Peripheral blood smear; field centered on one cell:
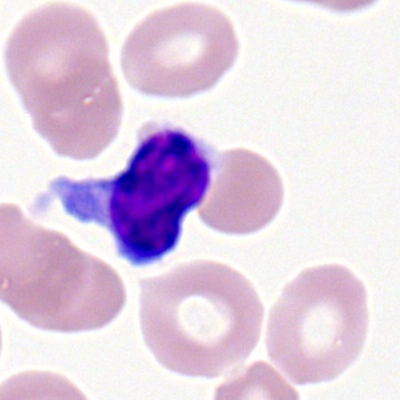Classification: lymphocyte.